Bone marrow aspirate smear · 40× oil immersion: 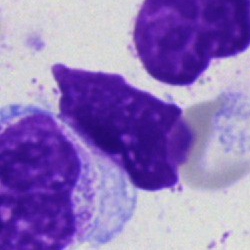The cell shown is an artifact.